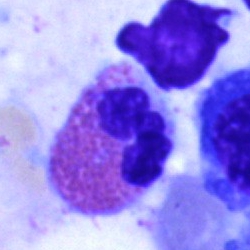The cell type is eosinophil.